MGG-stained · bone marrow smear · cropped around one cell: 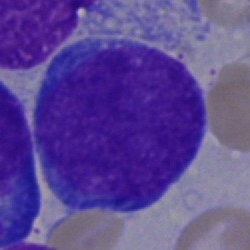 Blast cell.